May-Grünwald-Giemsa stain. Field centered on one cell. Bone marrow aspirate smear — 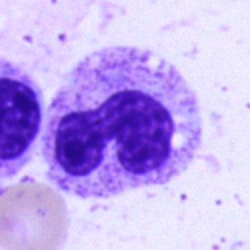Band-form neutrophil.